Bone marrow aspirate smear
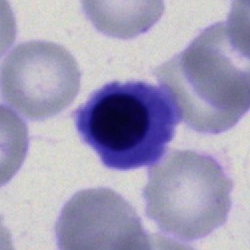Morphology consistent with a nucleated red blood cell.